Bone marrow smear:
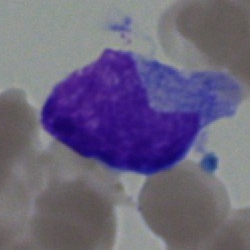 Q: What is shown here?
A: Blast.